400×400 · peripheral blood smear · brightfield, 100× oil-immersion objective: 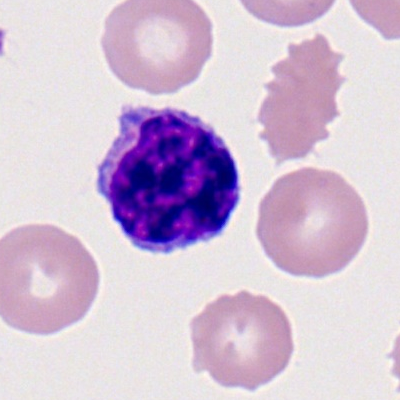
Typical lymphocyte.